Pappenheim-stained; bone marrow smear: 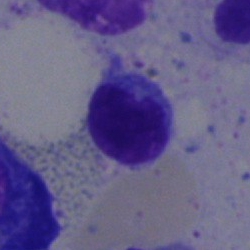
The morphological class is lymphocyte.